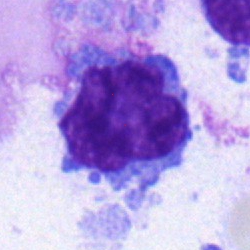

Cell at the center identified as a lymphocyte.